Peripheral blood film; 400×400 px
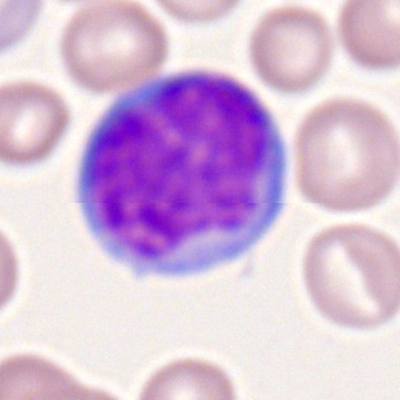
Q: What cell is this?
A: Monocyte.